Bone marrow aspirate smear:
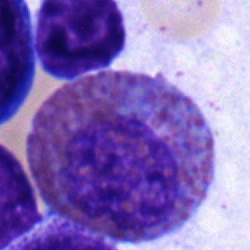 An eosinophilic granulocyte.